Bone marrow aspirate smear; cropped around one cell:
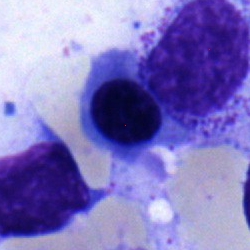
Cell: erythroblast.